Bone marrow smear
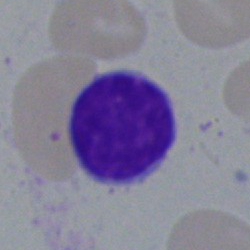Impression → lymphocyte.